Brightfield microscopy, 40× oil immersion · bone marrow smear
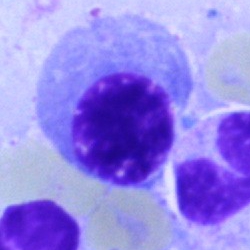Showing a nucleated red blood cell.